40× objective, oil immersion · bone marrow aspirate smear: 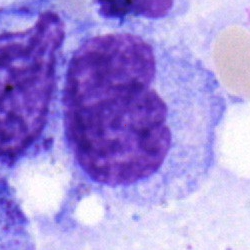

A monocyte.